40× objective, oil immersion. Bone marrow smear. 250×250 px
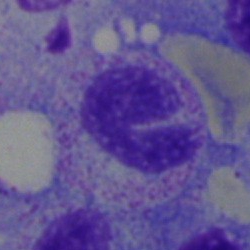

Showing a polymorphonuclear neutrophil.